Peripheral blood film:
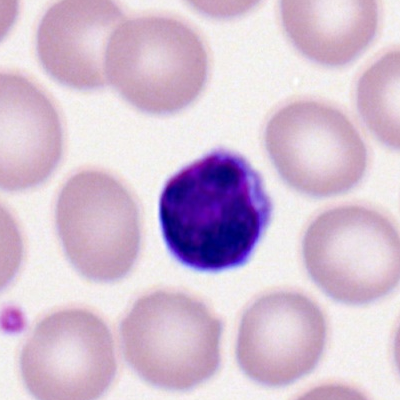The cell shown is a typical lymphocyte.